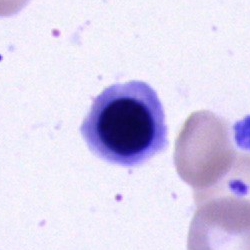 Q: What is the morphological classification of this cell?
A: It is a normoblast.